Bone marrow smear: 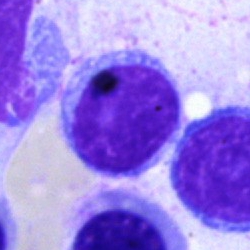
Q: What type of cell is this?
A: Lymphocyte.